250×250 px · bone marrow aspirate smear: 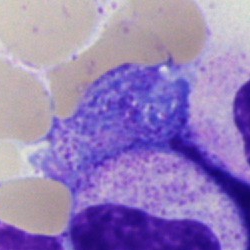 Morphological class: artefact.